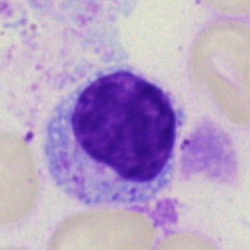

Bone marrow aspirate smear, cell at the center — lymphocyte.